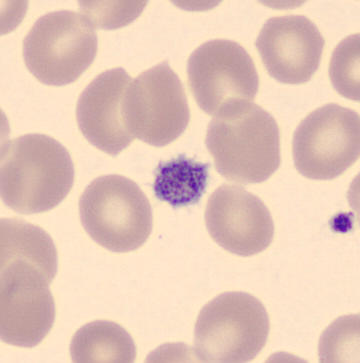
Acquisition: Peripheral blood film. This is a platelet.